Bone marrow smear.
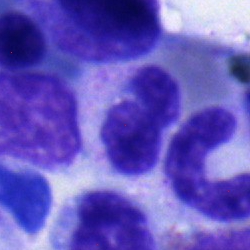Classification: neutrophil (segmented).